Bone marrow smear:
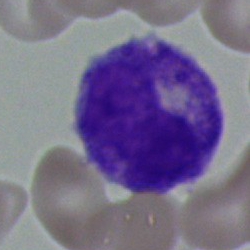
Cell = metamyelocyte.